Bone marrow smear.
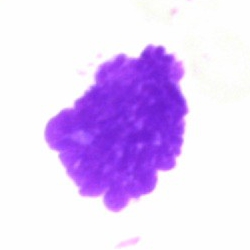 Q: What is shown here?
A: Artefact.